Bone marrow smear; MGG-stained; brightfield microscopy, 40× oil immersion.
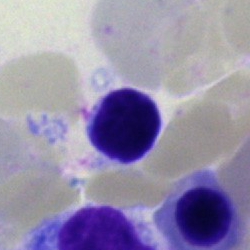

Classification = lymphocyte.